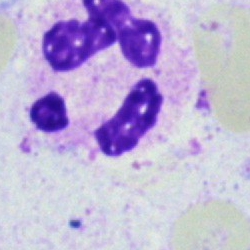 This is a segmented neutrophil.